Bone marrow aspirate smear
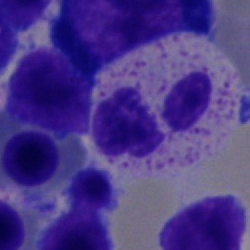
Classification: polymorphonuclear neutrophil.